Bone marrow aspirate smear — 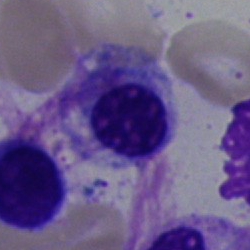

Q: What cell is this?
A: This is a nucleated red blood cell.